May-Grünwald-Giemsa stain. Bone marrow smear. 250 by 250 pixels:
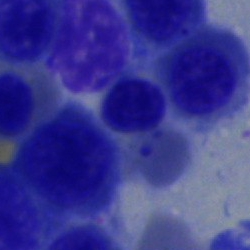Q: What cell is this?
A: This is an erythroblast.